Brightfield, 40× oil-immersion objective. Bone marrow smear — 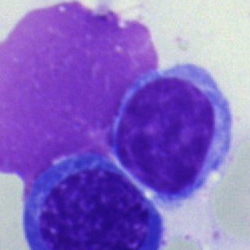

{"cell_type": "lymphocyte", "lineage": "lymphoid"}